40× objective, oil immersion; bone marrow aspirate smear.
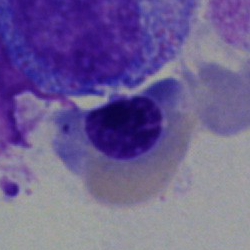 Nucleated red cell.